Bone marrow aspirate smear; brightfield microscopy, 40× oil immersion: 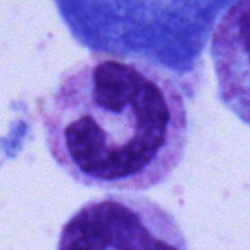 Cell at the center identified as a band-form neutrophil.